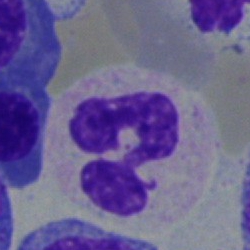
Morphology consistent with a polymorphonuclear neutrophil.